Bone marrow aspirate smear; brightfield, 40× oil-immersion objective; cropped around one cell:
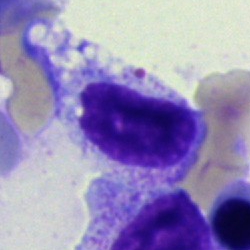

Cell — metamyelocyte.